MGG-stained. Bone marrow smear: 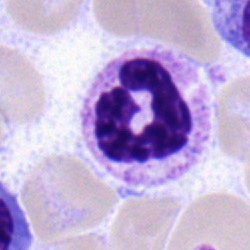Morphology consistent with a segmented neutrophil.